Bone marrow aspirate smear.
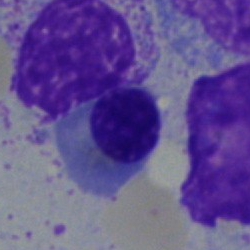

Morphology consistent with a nucleated red blood cell.